Bone marrow smear.
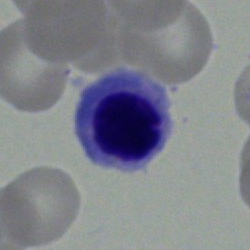

Impression — nucleated red cell.